Bone marrow aspirate smear.
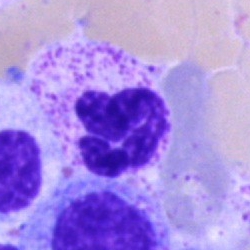 Cell type — polymorphonuclear neutrophil.